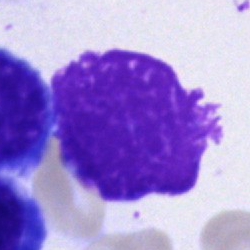Bone marrow aspirate smear, cell at the center — artefact.